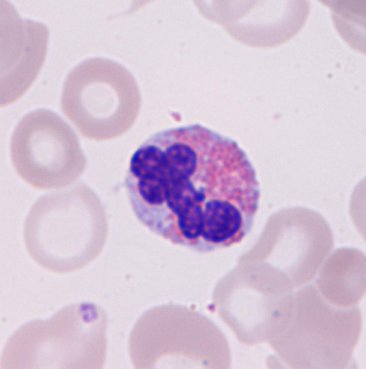 Cell type = eosinophilic granulocyte.